Bone marrow smear. 40× oil immersion. 250 by 250 pixels
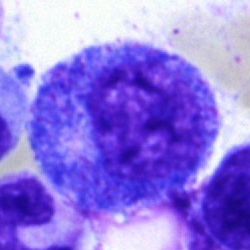Cell: promyelocyte.